Bone marrow aspirate smear; single-cell crop
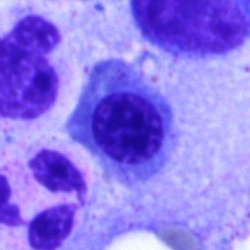 A nucleated red cell.